Bone marrow aspirate smear — 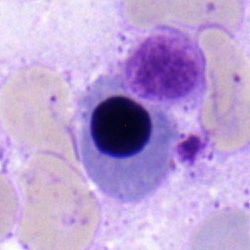 Morphology consistent with a nucleated red blood cell.